Bone marrow smear
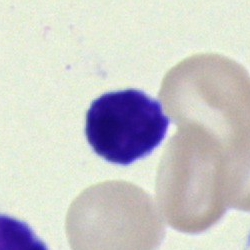Classification = lymphocyte.